Bone marrow smear · single-cell crop
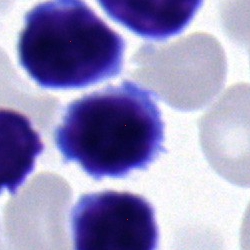 The morphological class is lymphocyte.